Bone marrow smear; 40× objective, oil immersion.
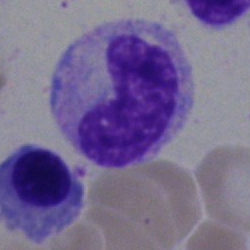
Q: What cell is this?
A: A stab cell.